Bone marrow smear: 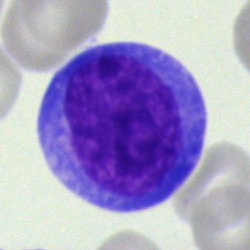 Q: What cell is this?
A: This is an immature lymphocyte.